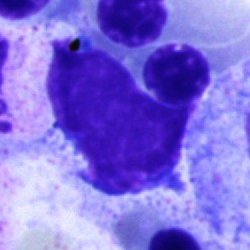
Morphological class = artefact.